May-Grünwald-Giemsa stain; image size 250×250; bone marrow smear: 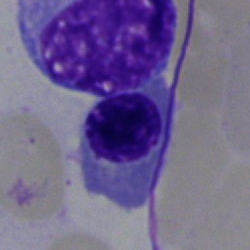This is a nucleated red blood cell.